Bone marrow smear — 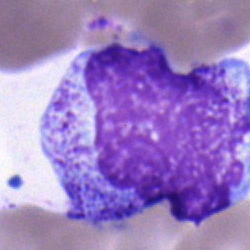

The cell shown is a myelocyte.